Single-cell crop. Brightfield, 100× oil-immersion objective. Peripheral blood smear:
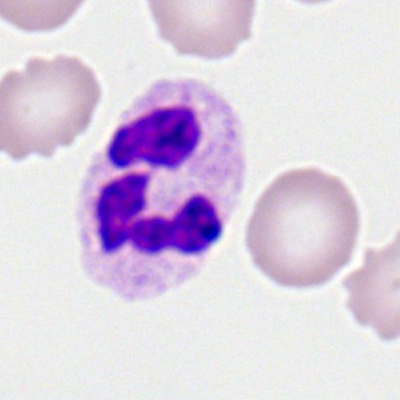
Morphology consistent with a segmented neutrophil.